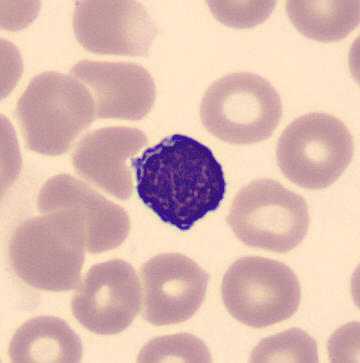

Morphology — lymphocyte.

Image size 360×363 · CellaVision DM96 digital cell image · peripheral blood film.